Bone marrow smear:
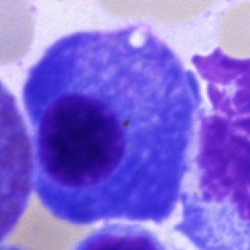

Morphological class — plasmacyte.